Image size 250×250 · brightfield microscopy, 40× oil immersion · bone marrow aspirate smear:
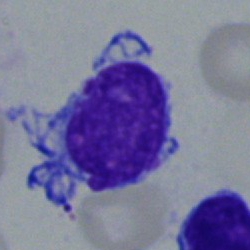

Q: Which cell type is shown here?
A: It is a lymphocyte.